Peripheral blood film — 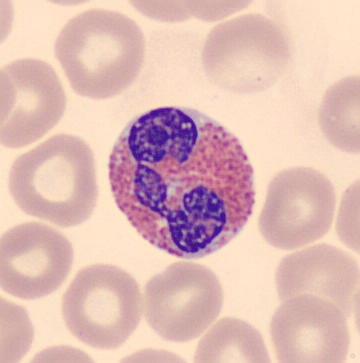
Morphology consistent with an eosinophil.